Bone marrow aspirate smear: 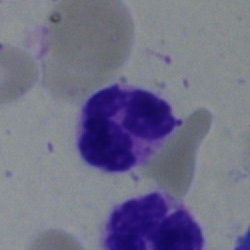

{"cell_type": "segmented neutrophil"}